40× oil immersion · bone marrow aspirate smear — 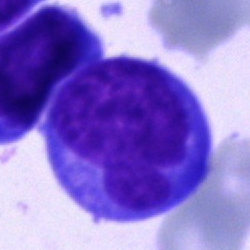Morphology consistent with a blast.